Bone marrow smear — 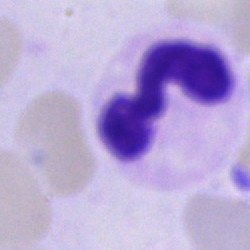
{"cell_type": "segmented neutrophil", "lineage": "myeloid"}